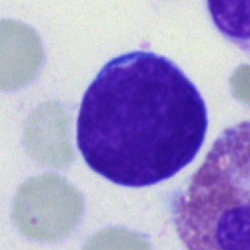

Cell type — blast cell.